Bone marrow smear · 250 by 250 pixels:
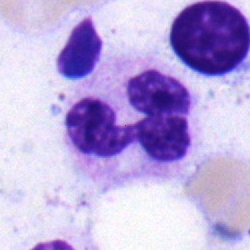Q: What is shown here?
A: It is a polymorphonuclear neutrophil.